Bone marrow smear
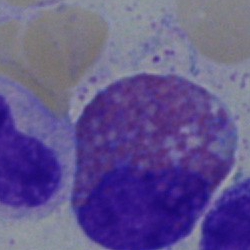
Q: What is the morphological classification of this cell?
A: This is an eosinophilic granulocyte.